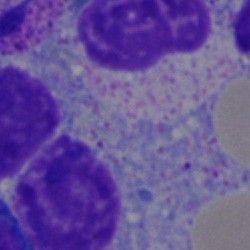
Artifact.